Bone marrow smear · cropped around one cell: 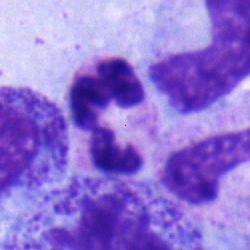
Q: What is the morphological classification of this cell?
A: It is a segmented neutrophil.